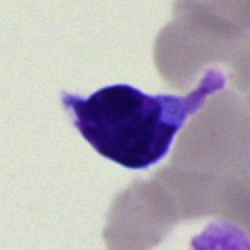Specimen: bone marrow smear.
Morphological class: lymphocyte.
Lineage: lymphoid.